Peripheral blood smear.
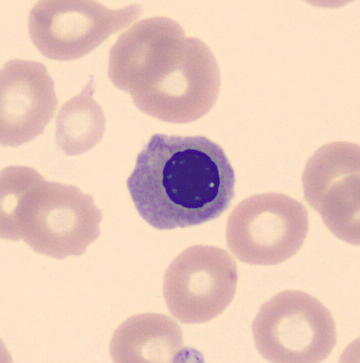

Q: What is shown here?
A: It is a nucleated red cell.